Bone marrow smear:
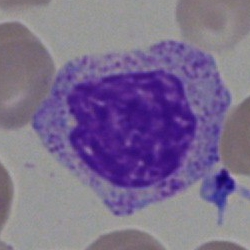Specimen: bone marrow aspirate smear.
Morphological class: myelocyte.
Lineage: myeloid.